Bone marrow smear — 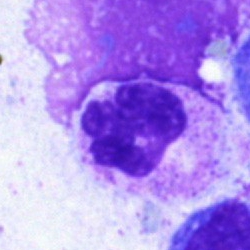
Morphology — neutrophil (segmented).